Bone marrow smear; field centered on one cell; 250 by 250 pixels.
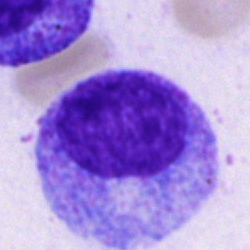Specimen: bone marrow smear.
Cell: promyelocyte.
Lineage: myeloid.